Bone marrow smear
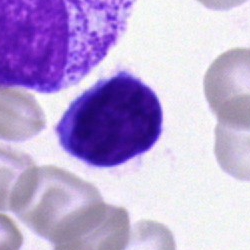Specimen: bone marrow aspirate smear.
Cell type: lymphocyte.
Lineage: lymphoid.